Field centered on one cell. Brightfield, 40× oil-immersion objective. Bone marrow smear — 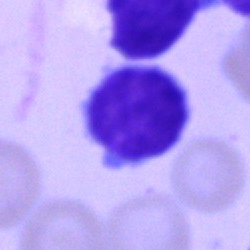 Specimen: bone marrow aspirate smear.
Cell type: lymphocyte.